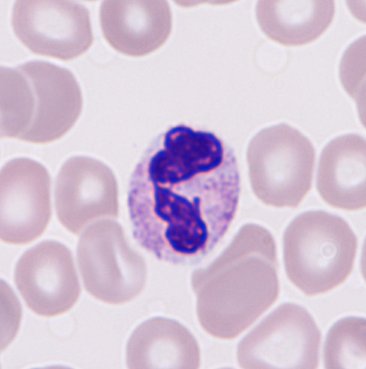
Cell: neutrophilic granulocyte.